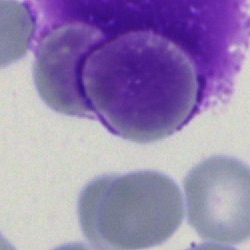 An artefact on a bone marrow smear.